250×250 · bone marrow smear
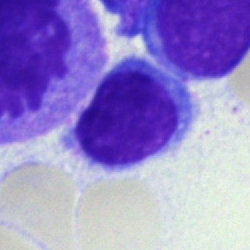 Morphology — lymphocyte.